Pappenheim-stained; bone marrow smear; 40× objective, oil immersion: 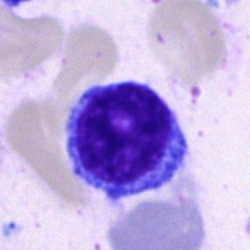The classification is lymphocyte.